Bone marrow smear: 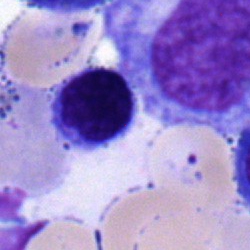

The morphological class is lymphocyte.